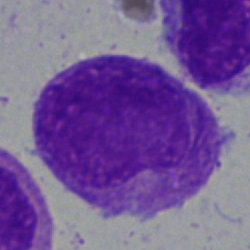Single-cell crop from a bone marrow smear: blast cell.